Bone marrow aspirate smear
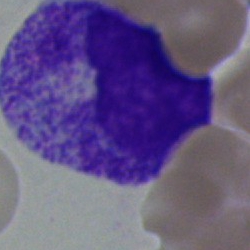
Cell: metamyelocyte.